Bone marrow aspirate smear — 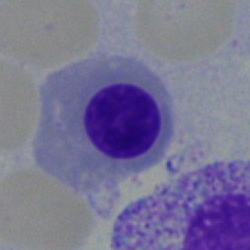 This is a nucleated red blood cell.